Bone marrow smear:
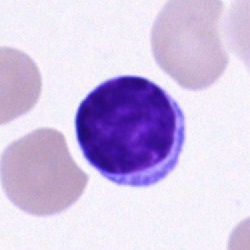 Classification: lymphocyte.